Bone marrow smear; brightfield microscopy, 40× oil immersion.
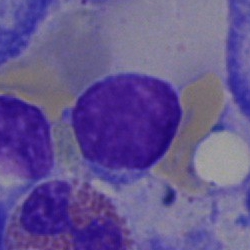

Q: What cell is this?
A: A lymphocyte.